Peripheral blood film; 100× oil immersion
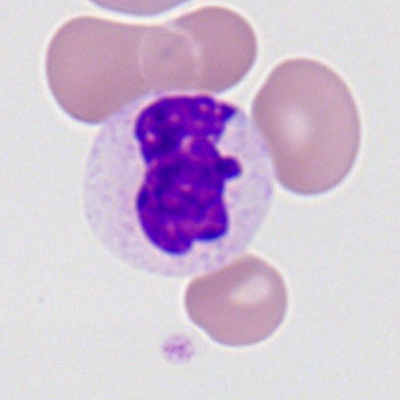

Morphology — neutrophil (segmented).